Bone marrow aspirate smear:
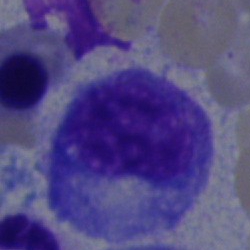{"cell_type": "progranulocyte", "lineage": "myeloid"}